Single-cell crop; bone marrow aspirate smear; 40× objective, oil immersion
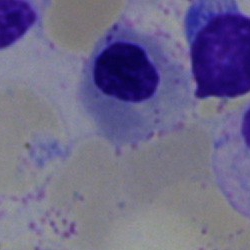
Cell type — normoblast.